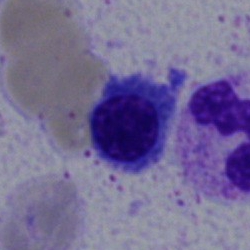

{"cell_type": "normoblast"}